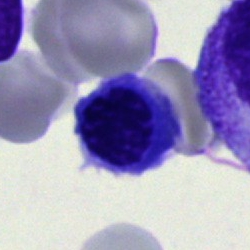

Classification — erythroblast.